Bone marrow aspirate smear. Brightfield, 40× oil-immersion objective: 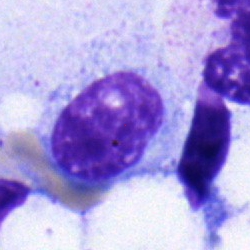Q: Identify the cell.
A: Myelocyte.